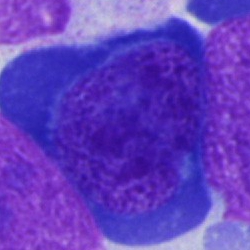 Morphological class = nucleated red blood cell.